Field centered on one cell; Pappenheim-stained; bone marrow aspirate smear — 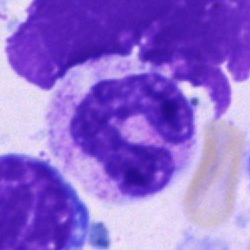Specimen: bone marrow smear.
Morphological class: band neutrophil.
Lineage: myeloid.